Bone marrow aspirate smear
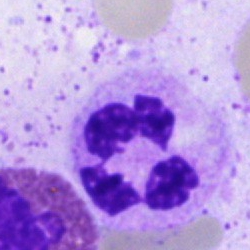 Morphology consistent with a neutrophil (segmented).